Bone marrow aspirate smear.
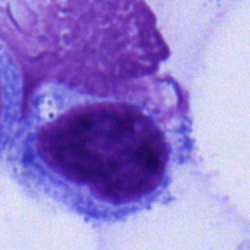 Specimen: bone marrow smear.
Cell: lymphocyte.